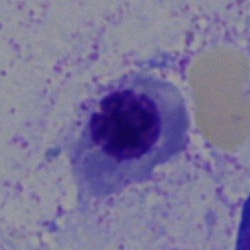

Morphology consistent with a normoblast.